Cropped around one cell · bone marrow aspirate smear
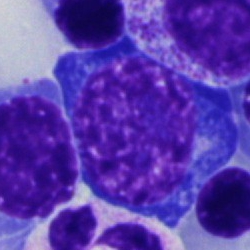

Nucleated red cell.